Bone marrow aspirate smear: 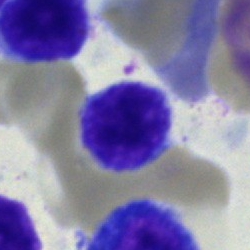
A lymphocyte.